Peripheral blood film: 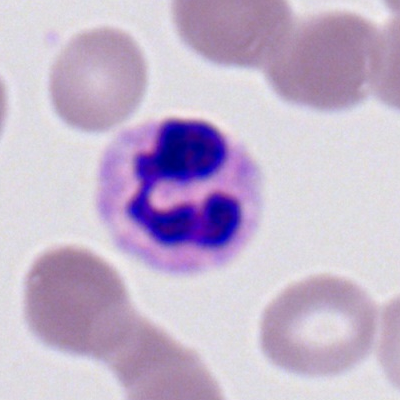

Morphology → polymorphonuclear neutrophil.